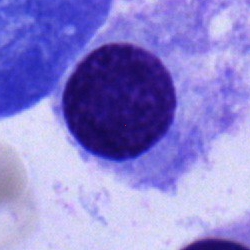 Q: What type of cell is this?
A: A plasmacyte.